Bone marrow aspirate smear. Image size 250×250: 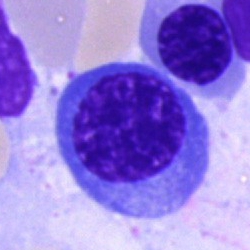The cell is nucleated red cell.